Bone marrow smear:
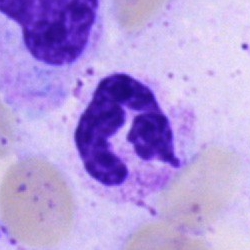Impression → neutrophil (segmented).